M8 digital microscope (Precipoint), 100× oil immersion. Peripheral blood smear.
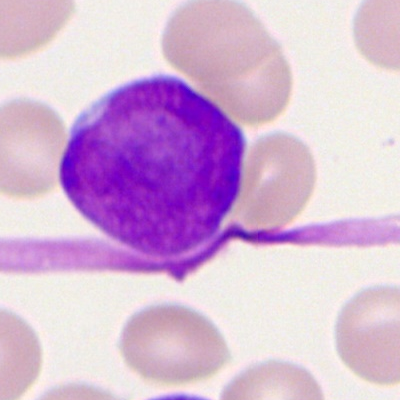 The cell shown is a myeloblast.